Bone marrow aspirate smear: 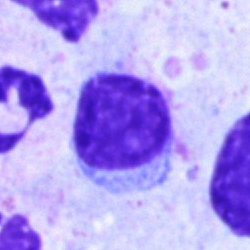

Morphology — lymphocyte.